Peripheral blood film. Single-cell crop
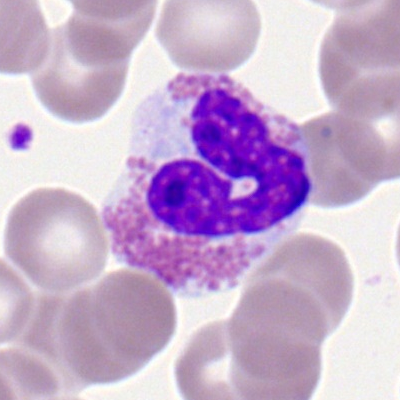
An eosinophilic granulocyte.